Pappenheim-stained · bone marrow aspirate smear:
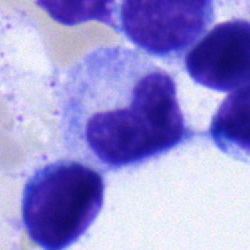
The cell shown is a metamyelocyte.